Bone marrow smear: 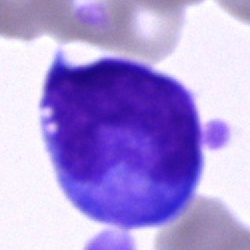Morphology — blast cell.